Bone marrow aspirate smear — 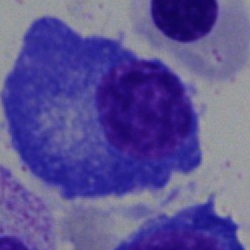
Morphology — plasmacyte.